Bone marrow aspirate smear; brightfield, 40× oil-immersion objective:
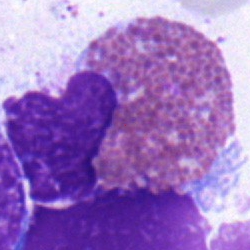 Morphology → eosinophil.